Peripheral blood film — 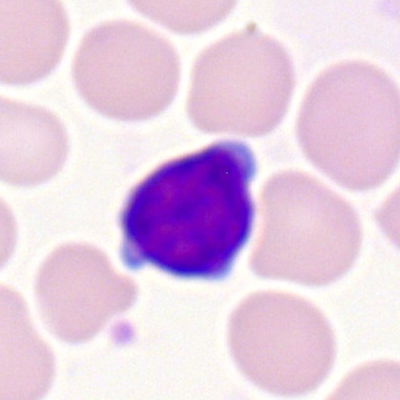 Typical lymphocyte.